Bone marrow aspirate smear · May-Grünwald-Giemsa/Pappenheim stain:
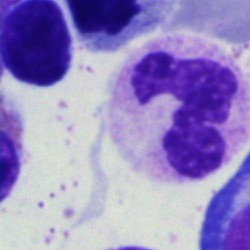

Neutrophil (segmented).